40× oil immersion; 250 by 250 pixels; bone marrow aspirate smear
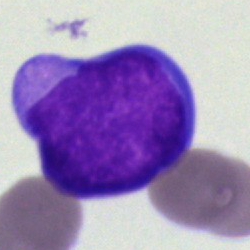 Classification — blast cell.